Bone marrow smear.
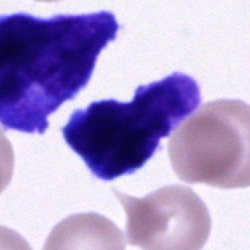The cell is unidentifiable cell.